MGG stain. Automated cell imaging (CellaVision DM96). Peripheral blood film: 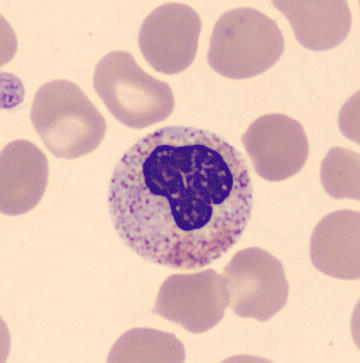

The classification is segmented neutrophil.